Bone marrow smear.
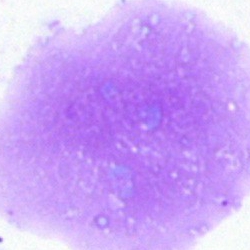

Morphology consistent with an artifact.